Cropped around one cell. MGG-stained. Bone marrow smear
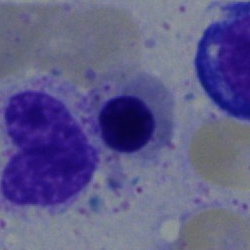 Q: What type of cell is this?
A: Nucleated red blood cell.